Bone marrow aspirate smear — 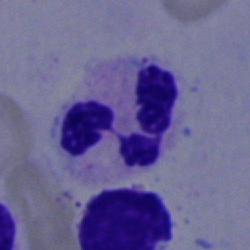

Morphological class — polymorphonuclear neutrophil.